Bone marrow aspirate smear. Pappenheim-stained
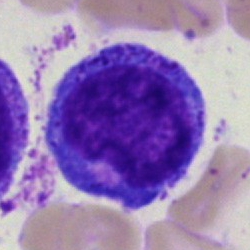Showing a promyelocyte.